Bone marrow smear
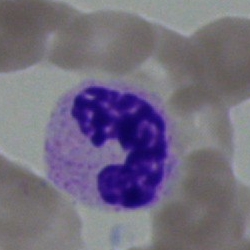
Specimen: bone marrow smear.
Morphological class: neutrophil (segmented).